Peripheral blood smear — 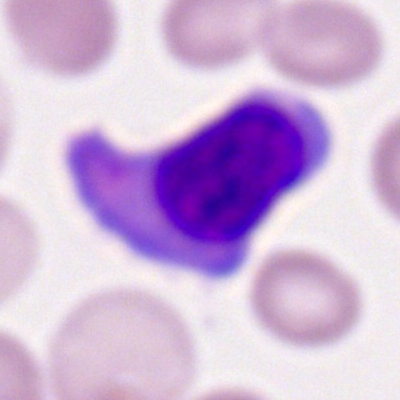

Showing a lymphocyte.